Bone marrow aspirate smear.
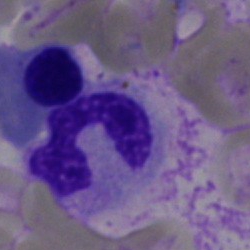

The cell shown is a polymorphonuclear neutrophil.